Bone marrow aspirate smear:
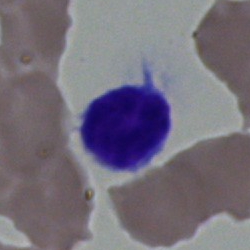

{"cell_type": "lymphocyte"}